Bone marrow smear; May-Grünwald-Giemsa/Pappenheim stain.
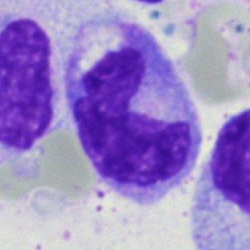Cell at the center identified as a band-form neutrophil.